Brightfield, 40× oil-immersion objective · bone marrow aspirate smear · May-Grünwald-Giemsa stain.
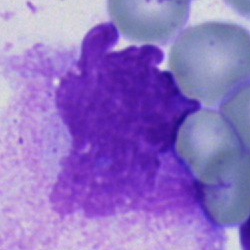
Cell at the center identified as an artefact.